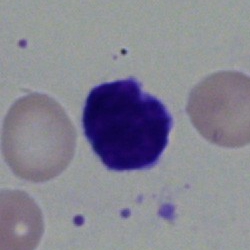 Cell type = lymphocyte.